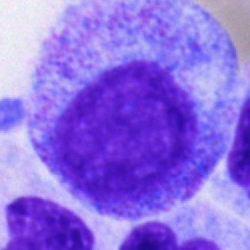 Classification — promyelocyte.